Automated cell imaging (CellaVision DM96). Peripheral blood film — 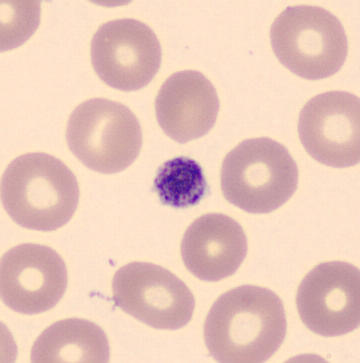

Cell type — platelet (thrombocyte).